Bone marrow smear — 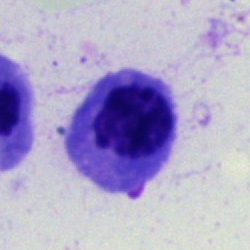 Q: Which cell type is shown here?
A: It is a nucleated red blood cell.